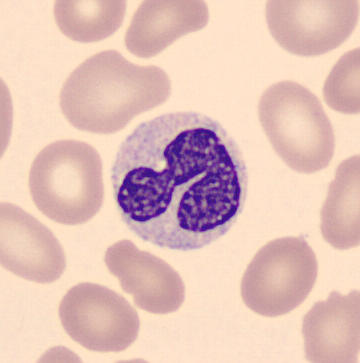
The cell shown is a band neutrophil.

Acquisition: Peripheral blood smear.